Cropped around one cell; Pappenheim-stained; bone marrow smear: 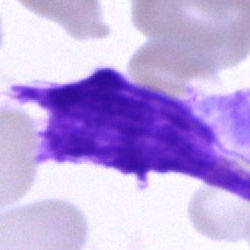{"cell_type": "artefact"}